Bone marrow aspirate smear — 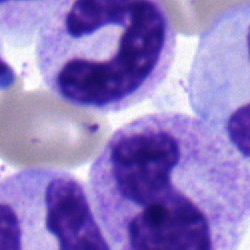
Classification = neutrophil (band).